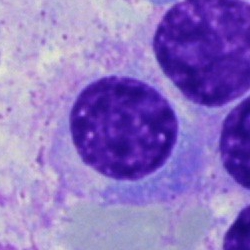 Bone marrow smear showing a plasmacyte.